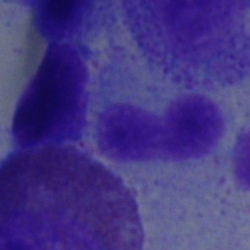 Specimen: bone marrow smear.
Cell type: band neutrophil.